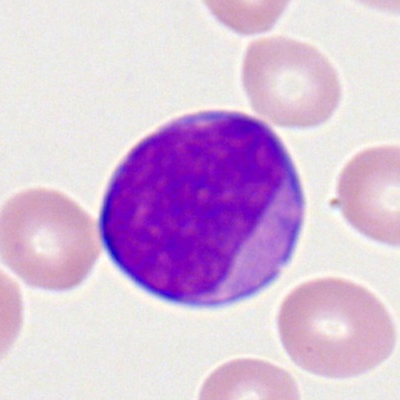
Morphology consistent with a myeloblast.